Bone marrow smear.
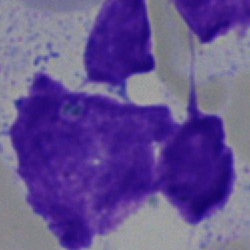

The morphological class is artifact.